Bone marrow aspirate smear: 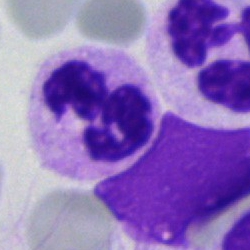

Specimen: bone marrow smear.
Cell type: neutrophil (segmented).
Lineage: myeloid.